250×250. Bone marrow smear: 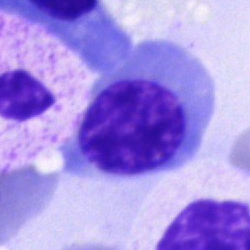
Morphological class: nucleated red blood cell.